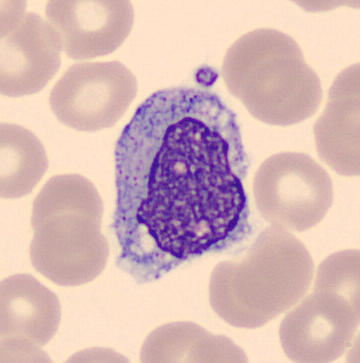

{"cell_type": "monocyte", "lineage": "myeloid"}